Bone marrow aspirate smear. MGG-stained.
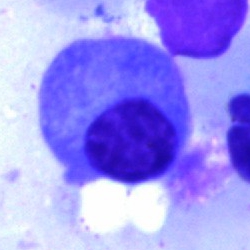 Plasmacyte.